Bone marrow aspirate smear:
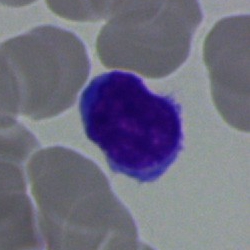Impression → lymphocyte.